Bone marrow aspirate smear
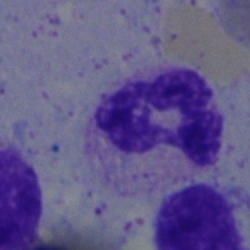

Morphology consistent with a polymorphonuclear neutrophil.